250 by 250 pixels; bone marrow smear: 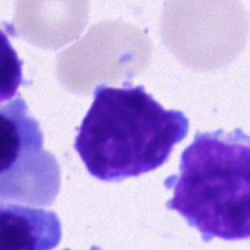
Morphological class — lymphocyte.